Bone marrow smear
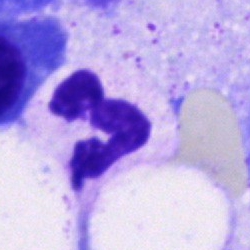Impression → neutrophil (segmented).